Bone marrow aspirate smear. May-Grünwald-Giemsa/Pappenheim stain. 250×250 px.
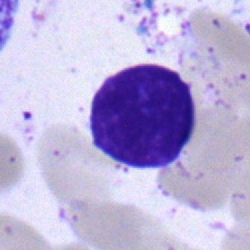
Morphology — lymphocyte.